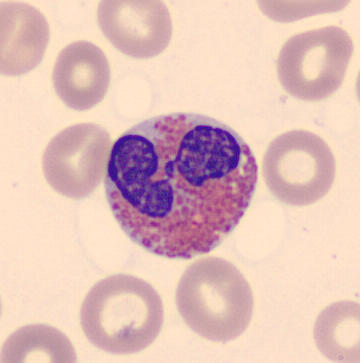 Morphology consistent with an eosinophilic granulocyte.

Image: Peripheral blood smear.